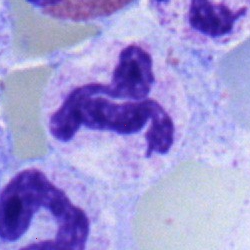Bone marrow smear showing a neutrophil (segmented).